Bone marrow aspirate smear — 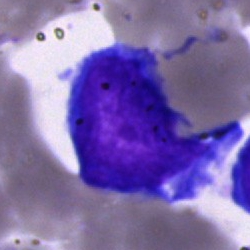

Specimen: bone marrow aspirate smear.
Morphological class: blast.